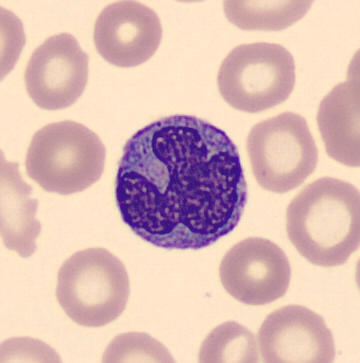 Q: Which cell type is shown here?
A: Monocyte. Peripheral blood smear.